MGG-stained. Bone marrow aspirate smear: 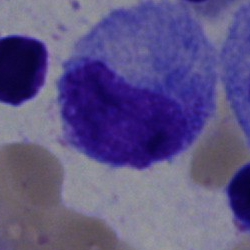

Morphology consistent with a promyelocyte.